Bone marrow aspirate smear: 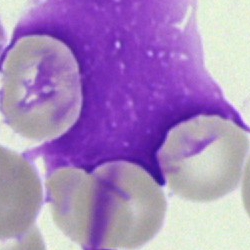Q: What is shown here?
A: This is an artifact.